Image size 250×250. Bone marrow aspirate smear. Single-cell crop — 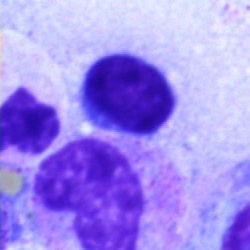Classification: lymphocyte.